Bone marrow aspirate smear
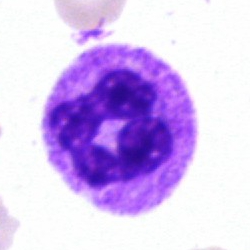 This is a segmented neutrophil.